Bone marrow smear: 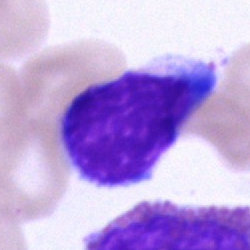

Cell — lymphocyte.